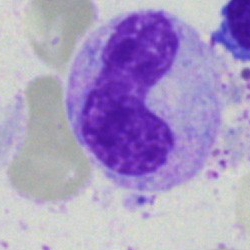
Cell type: stab cell.